Peripheral blood film — 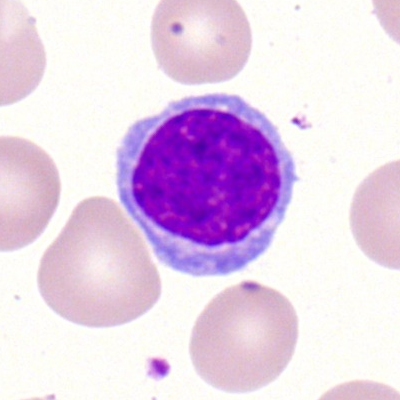

Lymphocyte.